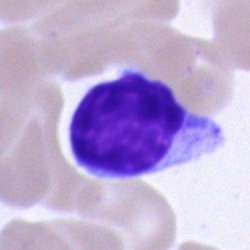

Q: Which cell type is shown here?
A: A lymphocyte.